Bone marrow aspirate smear
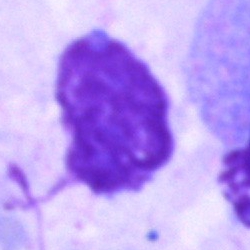

Q: What is shown here?
A: This is an artefact.